Bone marrow smear. May-Grünwald-Giemsa/Pappenheim stain. Cropped around one cell — 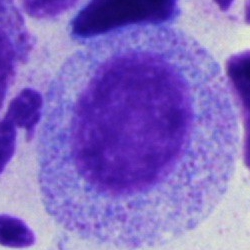Cell — promyelocyte.